40× oil immersion · bone marrow aspirate smear — 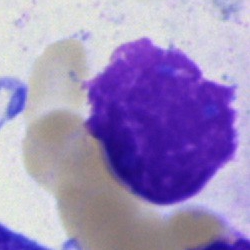 Morphology consistent with an artefact.